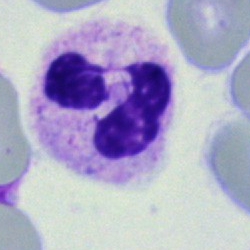
Cell type: segmented neutrophil.